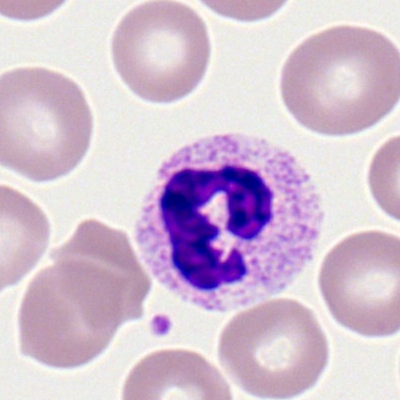Morphology consistent with a segmented neutrophil.